Bone marrow aspirate smear · 250×250:
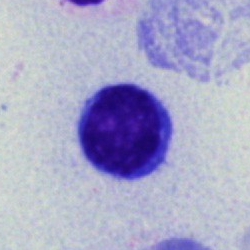 A lymphocyte.